Bone marrow smear — 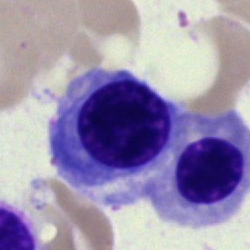
Impression — nucleated red blood cell.